Bone marrow aspirate smear. 250×250 — 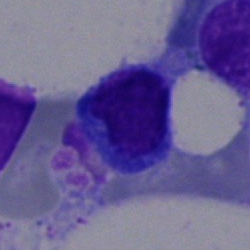
The cell shown is a lymphocyte.